Peripheral blood film:
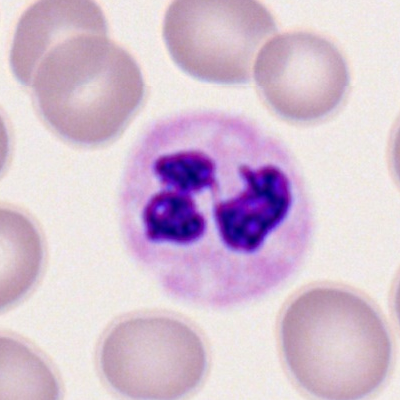 Specimen: peripheral blood film.
Cell: segmented neutrophil.